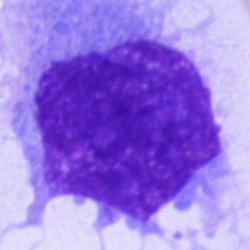Q: Identify the cell.
A: Plasmacyte.